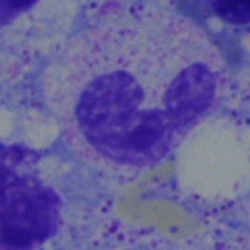 Specimen: bone marrow aspirate smear.
Morphological class: band-form neutrophil.